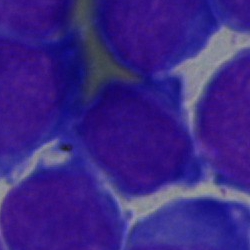
Morphology consistent with a blast.